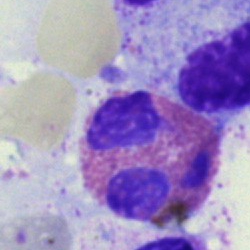 Cell type: eosinophilic granulocyte.